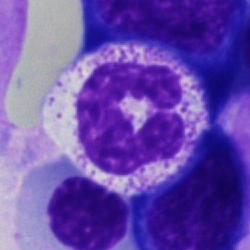Cell type = neutrophil (segmented).